Cell of interest centered in the field; bone marrow smear; 40× objective, oil immersion — 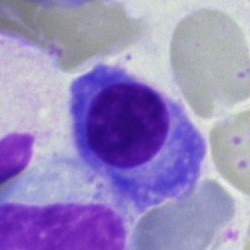
A plasma cell.